Bone marrow smear
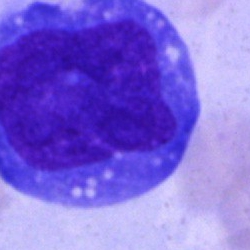

Q: What cell is this?
A: A blast.